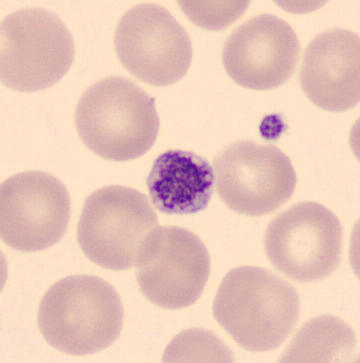

Showing a platelet (thrombocyte).

Image: Automated cell imaging (CellaVision DM96). May Grünwald-Giemsa stain. Peripheral blood film.